Brightfield, 40× oil-immersion objective; bone marrow smear: 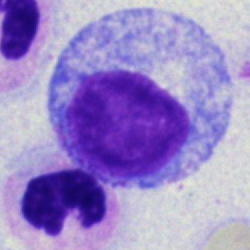

{"cell_type": "promyelocyte"}